Peripheral blood smear · Romanowsky-type stain · 400×400 px
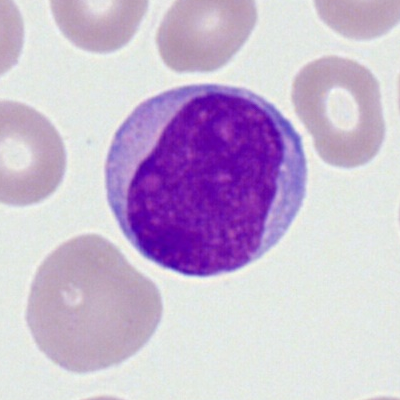
The cell is myeloid blast.